Bone marrow aspirate smear · May-Grünwald-Giemsa stain · 40× oil immersion:
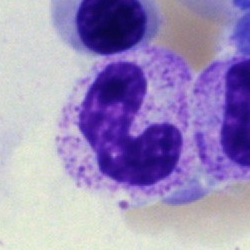 Q: What is shown here?
A: This is a neutrophil (band).